Bone marrow smear:
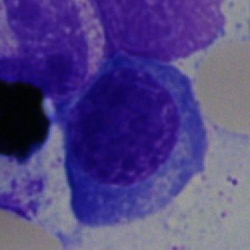 The cell is erythroblast.